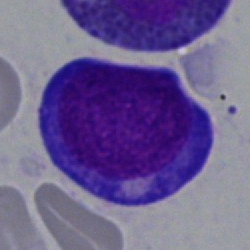Morphology → normoblast.